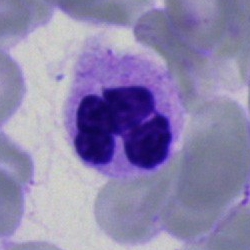 Q: What type of cell is this?
A: Neutrophil (segmented).